40× oil immersion · bone marrow smear — 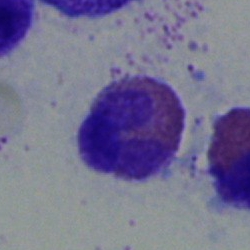Morphological class: eosinophilic granulocyte.